May-Grünwald-Giemsa stain. Bone marrow aspirate smear — 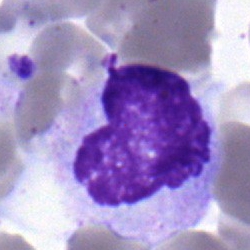

Specimen: bone marrow smear.
Classification: monocyte.